Peripheral blood film:
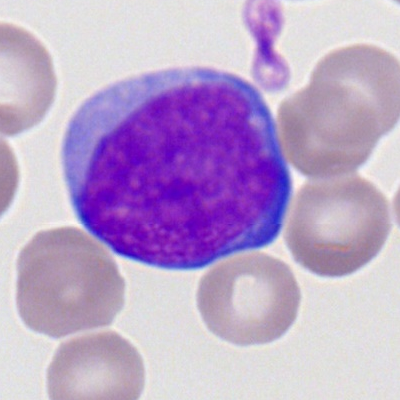 The cell shown is a myeloid blast.